Pappenheim-stained. Bone marrow smear.
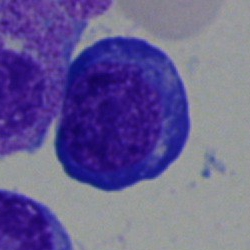Cell at the center identified as an erythroblast.